Brightfield microscopy, 40× oil immersion; bone marrow aspirate smear
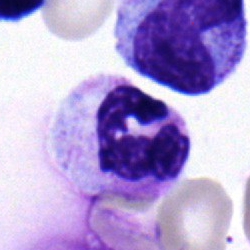Specimen: bone marrow smear.
Cell: polymorphonuclear neutrophil.
Lineage: myeloid.